MGG-stained. Bone marrow aspirate smear:
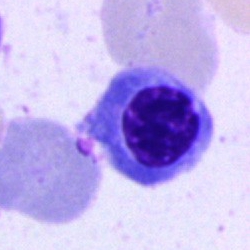
This is an erythroblast.